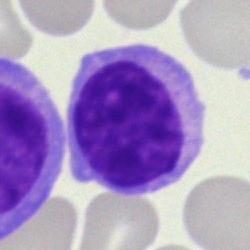 Morphology consistent with a lymphocyte.